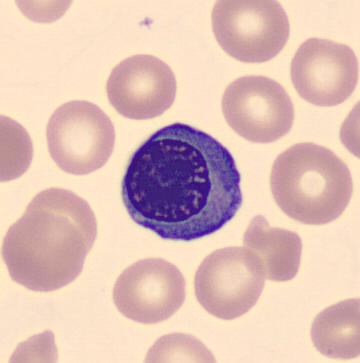 Peripheral blood smear. Image size 360×363.
Impression → erythroblast.